Bone marrow smear: 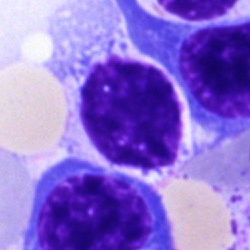
Morphology consistent with a lymphocyte.